Brightfield microscopy, 40× oil immersion · bone marrow aspirate smear: 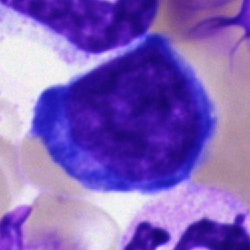 Morphology consistent with a normoblast.